Bone marrow aspirate smear — 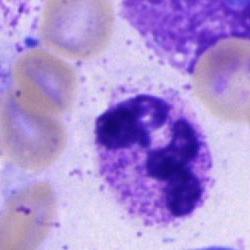
Q: What is the morphological classification of this cell?
A: It is a segmented neutrophil.